Bone marrow smear:
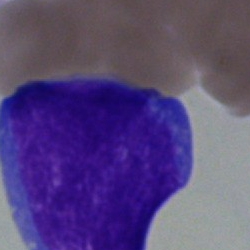
Q: Which cell type is shown here?
A: It is a blast.